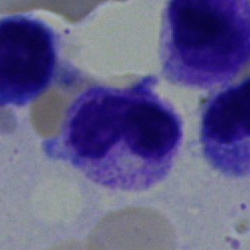 A band-form neutrophil on a bone marrow smear.